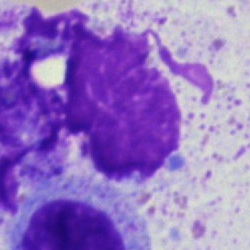Specimen: bone marrow aspirate smear.
Cell: artefact.